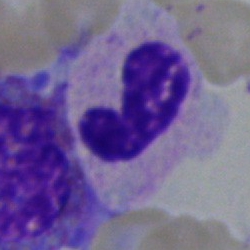 Morphological class: stab cell.